Bone marrow aspirate smear: 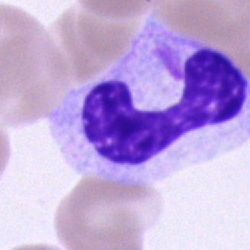Specimen: bone marrow smear.
Cell: band-form neutrophil.